Brightfield, 40× oil-immersion objective · bone marrow smear — 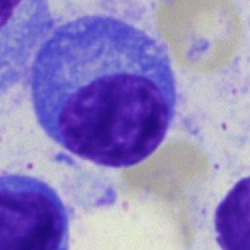
This is a plasmacyte.